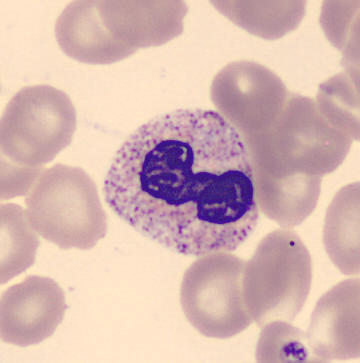
The morphological class is polymorphonuclear neutrophil.

Preparation: Peripheral blood smear.